Cropped around one cell. Bone marrow aspirate smear:
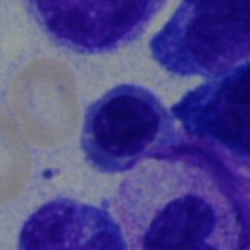 Cell type: nucleated red blood cell.